Bone marrow aspirate smear · brightfield microscopy, 40× oil immersion
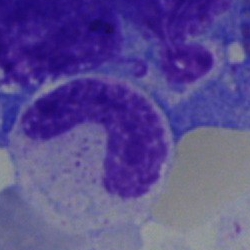
The cell is band-form neutrophil.